Bone marrow aspirate smear.
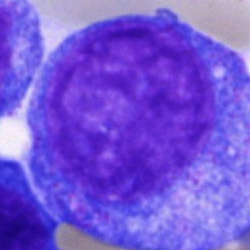
Cell — promyelocyte.